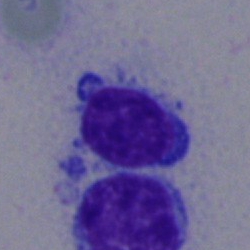Specimen: bone marrow smear.
Cell: lymphocyte.
Lineage: lymphoid.